MGG-stained · bone marrow aspirate smear:
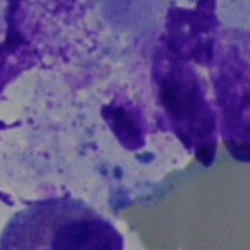

Specimen: bone marrow aspirate smear.
Classification: artifact.